Bone marrow aspirate smear.
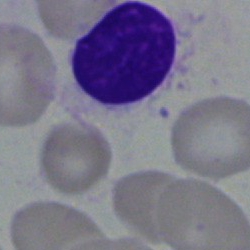

Morphological class — artifact.